Bone marrow smear. 40× objective, oil immersion:
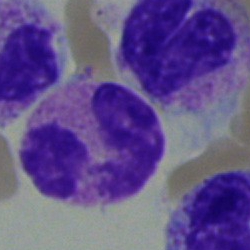 Cell at the center identified as an eosinophilic granulocyte.